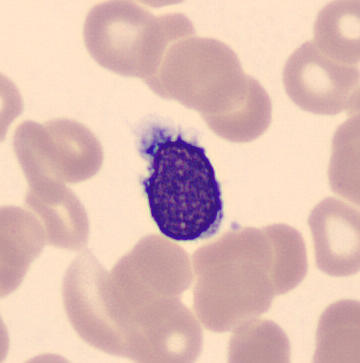

Morphology — lymphocyte.